Bone marrow smear · cropped around one cell — 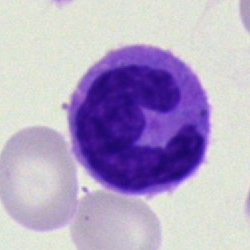 Cell at the center identified as a monocyte.